Bone marrow smear: 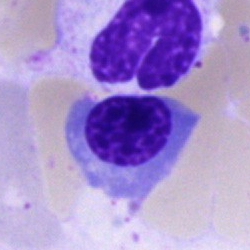
Cell at the center identified as an erythroblast.